Bone marrow aspirate smear; brightfield, 40× oil-immersion objective; MGG-stained:
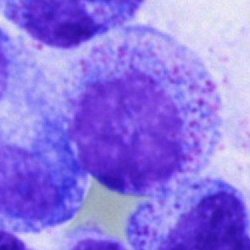{"cell_type": "metamyelocyte", "lineage": "myeloid"}